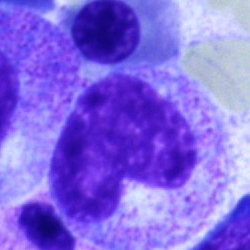Morphological class — metamyelocyte.